Bone marrow smear. Pappenheim-stained — 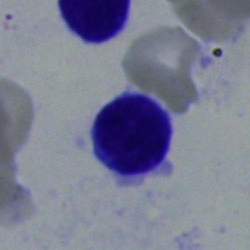
Q: Identify the cell.
A: This is a lymphocyte.